40× oil immersion; bone marrow smear:
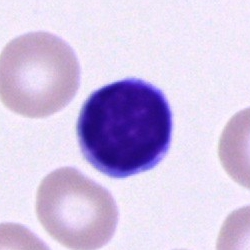
Morphological class — lymphocyte.